Bone marrow smear — 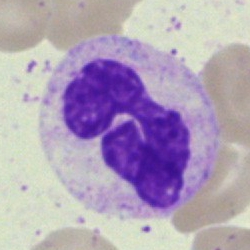
Q: What is the morphological classification of this cell?
A: This is a segmented neutrophil.